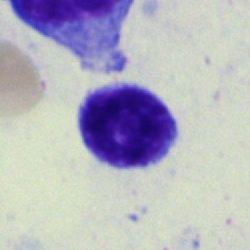Cell type — lymphocyte.